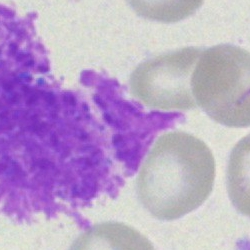 Specimen: bone marrow aspirate smear.
Cell: artifact.